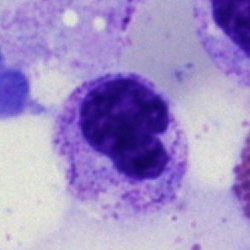 Impression — neutrophil (segmented).